Peripheral blood smear.
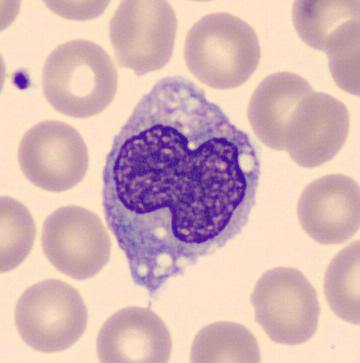
Specimen: peripheral blood film.
Cell type: monocyte.
Lineage: myeloid.